Romanowsky-type stain · peripheral blood film · 100× oil immersion.
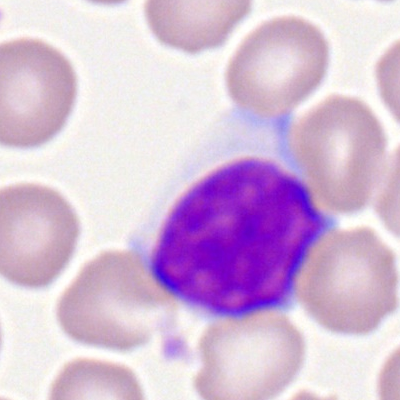

Specimen: peripheral blood film.
Cell type: lymphocyte.
Lineage: lymphoid.